Bone marrow smear — 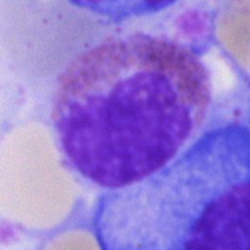Morphology → eosinophil.